Bone marrow aspirate smear — 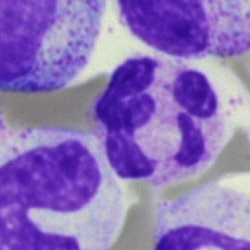Cell at the center identified as a neutrophil (segmented).